Bone marrow aspirate smear:
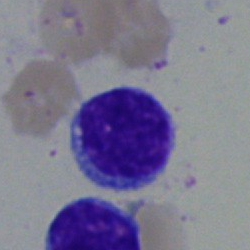The cell shown is a lymphocyte.